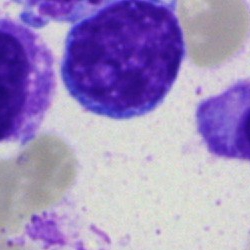 A lymphocyte on a bone marrow smear.